Bone marrow aspirate smear:
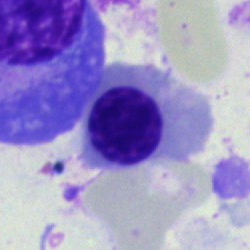Specimen: bone marrow aspirate smear.
Classification: normoblast.
Lineage: erythroid.